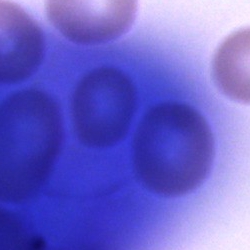
Specimen: bone marrow aspirate smear.
Cell: artefact.